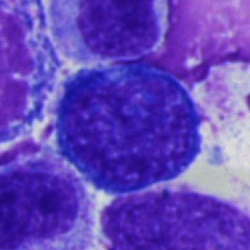Morphology → erythroblast.